Bone marrow aspirate smear:
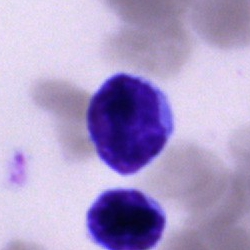
Lymphocyte.